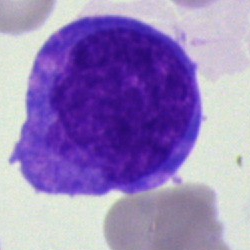 Impression → blast.